Bone marrow aspirate smear:
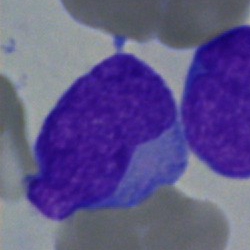The classification is blast.